MGG-stained. Bone marrow smear — 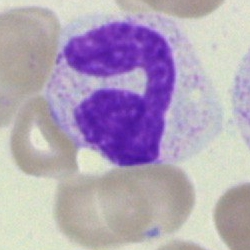
Morphology — neutrophil (segmented).